Peripheral blood film — 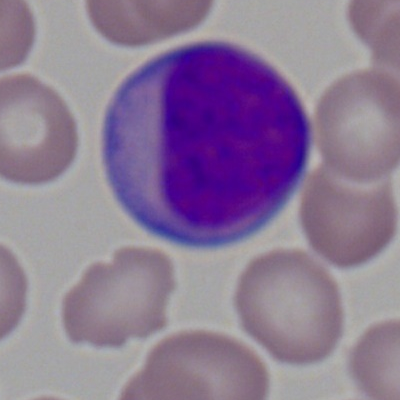 Showing a myeloid blast.